Field centered on one cell; bone marrow aspirate smear — 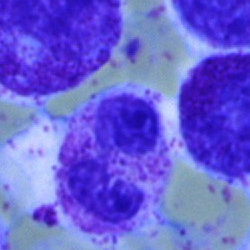The morphological class is segmented neutrophil.